Bone marrow smear
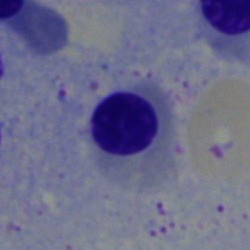A nucleated red blood cell.